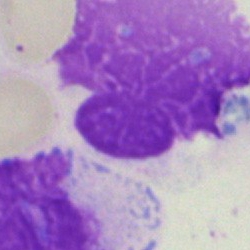

An artifact on a bone marrow smear.